Bone marrow smear — 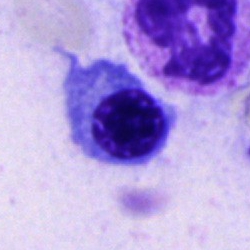 Impression → nucleated red cell.